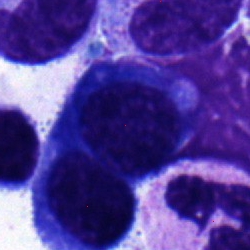 Morphological class — nucleated red cell.